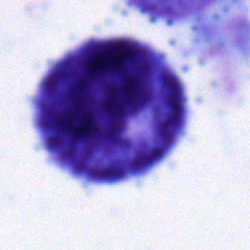Specimen: bone marrow smear.
Cell: promyelocyte.
Lineage: myeloid.